Brightfield, 40× oil-immersion objective · image size 250×250 · bone marrow aspirate smear — 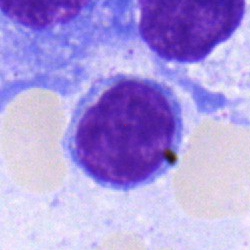

A lymphocyte.